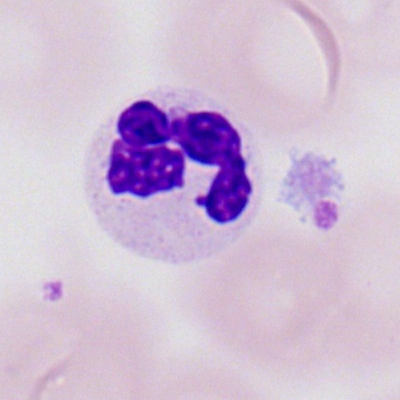

Morphology consistent with a neutrophil (segmented).